250×250 px; bone marrow aspirate smear:
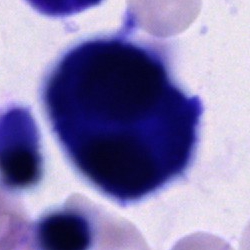 The morphological class is unidentifiable cell.